Bone marrow aspirate smear: 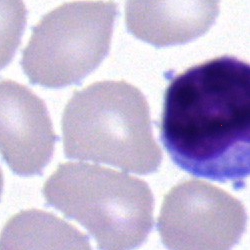Lymphocyte.